Bone marrow smear. Brightfield, 40× oil-immersion objective
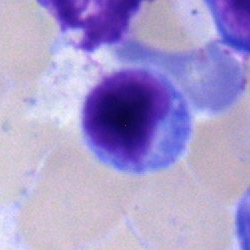

{"cell_type": "lymphocyte"}